Bone marrow aspirate smear:
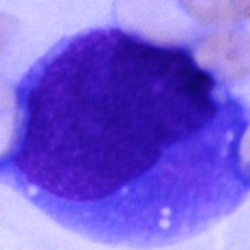
Q: What is shown here?
A: This is a blast cell.